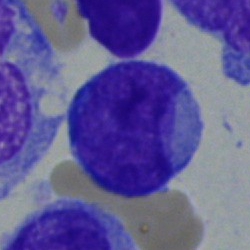
Morphological class = blast.